Peripheral blood film · 400×400 px · single-cell crop
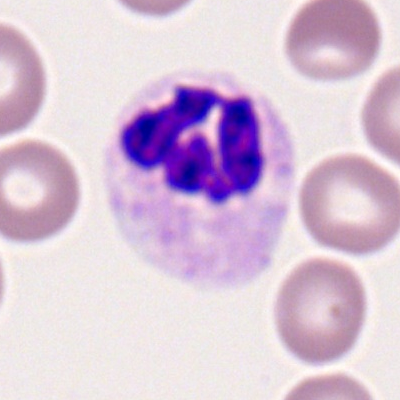Q: What is the morphological classification of this cell?
A: Neutrophil (segmented).